Bone marrow smear.
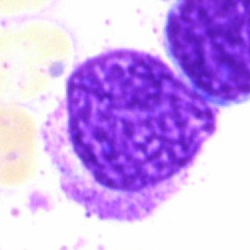 Artifact.